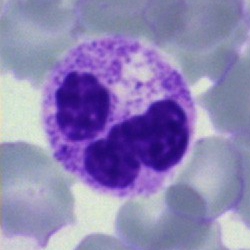 Morphology — segmented neutrophil.